Bone marrow aspirate smear:
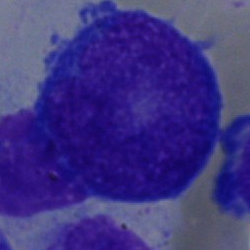
Specimen: bone marrow smear.
Cell: blast.